Bone marrow aspirate smear: 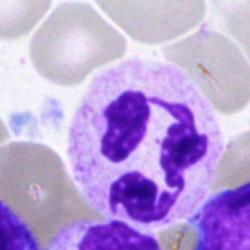 Cell: segmented neutrophil.